400×400. Peripheral blood smear. Romanowsky-type stain
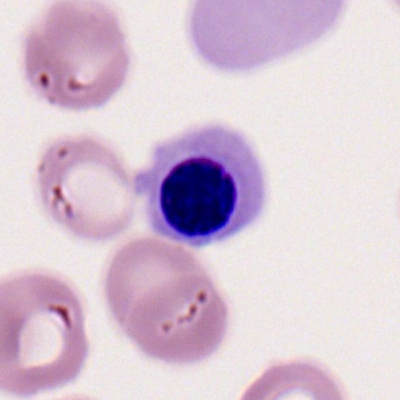 Q: What is the morphological classification of this cell?
A: Normoblast.